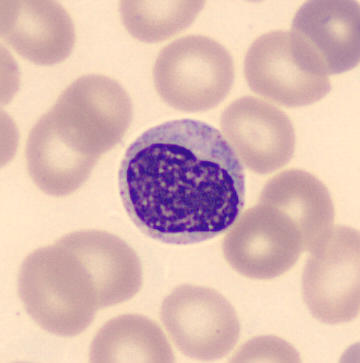

Metamyelocyte.
Peripheral blood film.